Cropped around one cell · bone marrow smear · brightfield microscopy, 40× oil immersion.
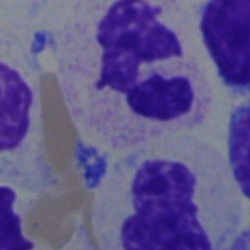
Q: What is the morphological classification of this cell?
A: This is a neutrophil (segmented).